Bone marrow smear: 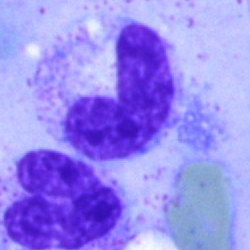
Cell: stab cell.